Single-cell crop; bone marrow smear — 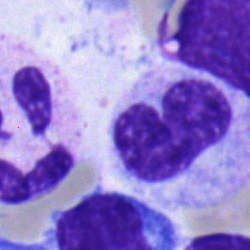 This is a stab cell.